Bone marrow aspirate smear — 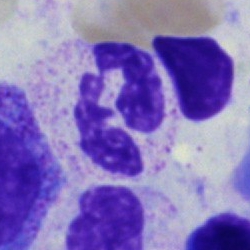

Cell type — segmented neutrophil.